Bone marrow smear:
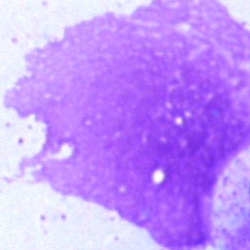

Cell type — artefact.